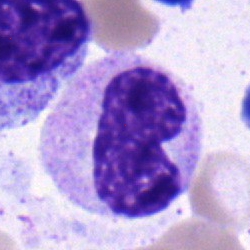
Q: Which cell type is shown here?
A: A neutrophil (band).